Brightfield microscopy, 40× oil immersion. Bone marrow smear: 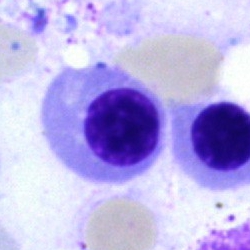 Morphology → erythroblast.